Bone marrow aspirate smear — 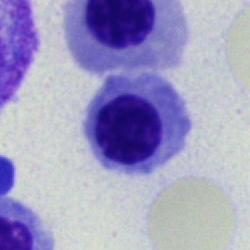
An erythroblast.